Peripheral blood smear. Single-cell crop
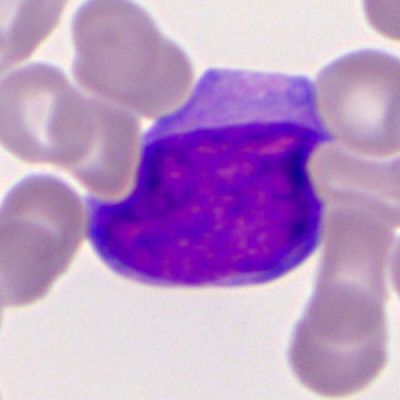
Q: What cell is this?
A: It is a myeloid blast.